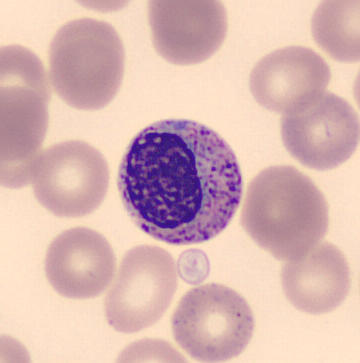 Metamyelocyte.
Image: Peripheral blood film.